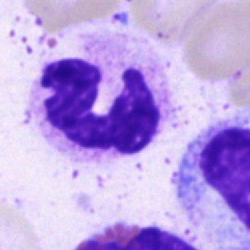
Specimen: bone marrow smear.
Classification: segmented neutrophil.
Lineage: myeloid.